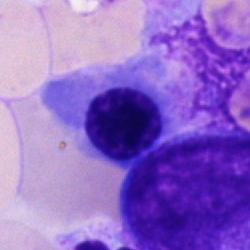

The morphological class is nucleated red blood cell.